Bone marrow aspirate smear; brightfield, 40× oil-immersion objective: 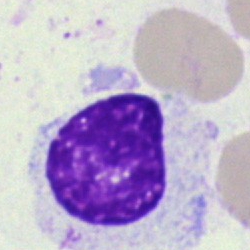

Cell type: segmented neutrophil.